Bone marrow aspirate smear: 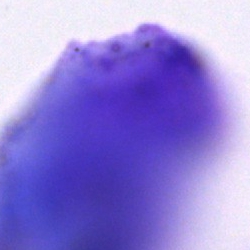Specimen: bone marrow aspirate smear.
Classification: artefact.